Bone marrow smear. Brightfield microscopy, 40× oil immersion:
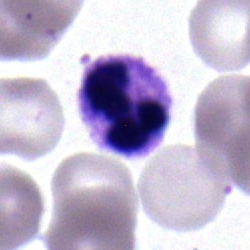

The classification is neutrophil (segmented).